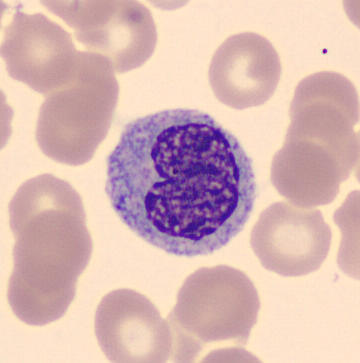Showing a monocyte.
Image: Peripheral blood film.